Bone marrow smear · image size 250×250
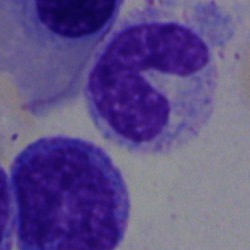

A band-form neutrophil.